Bone marrow smear:
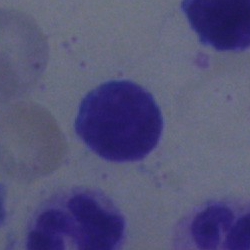Q: What is shown here?
A: It is a lymphocyte.